Bone marrow aspirate smear.
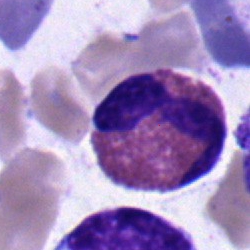Morphological class: lymphocyte.